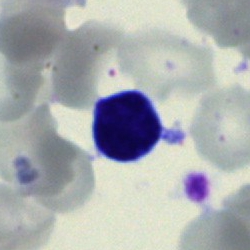 Impression — lymphocyte.